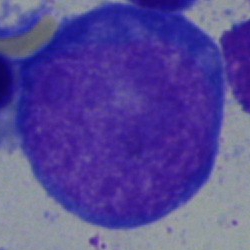
A blast on a bone marrow smear.